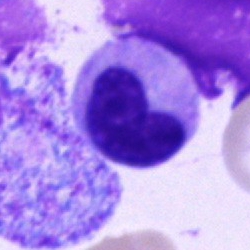

The cell is metamyelocyte.